Bone marrow smear: 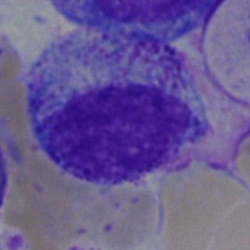

Specimen: bone marrow smear.
Cell: myelocyte.
Lineage: myeloid.